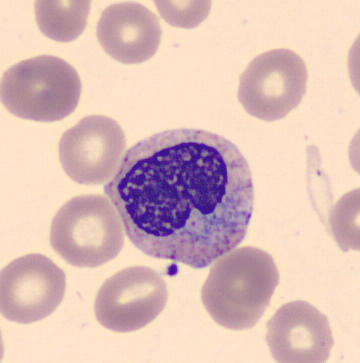 A metamyelocyte. Peripheral blood smear. MGG stain.